Bone marrow smear; image size 250×250; MGG-stained — 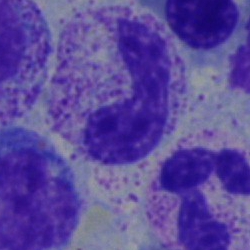
{"cell_type": "stab cell", "lineage": "myeloid"}